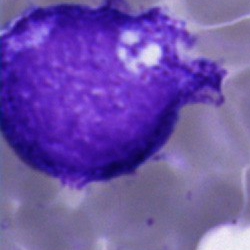
Single-cell crop from a bone marrow smear: artefact.